Peripheral blood smear:
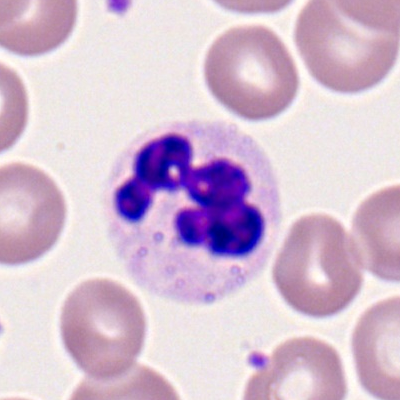 Neutrophil (segmented).